Brightfield microscopy, 40× oil immersion; bone marrow aspirate smear.
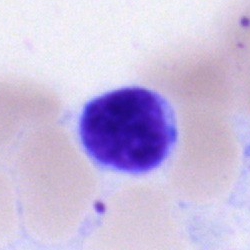 Q: What is the morphological classification of this cell?
A: Lymphocyte.